Bone marrow smear:
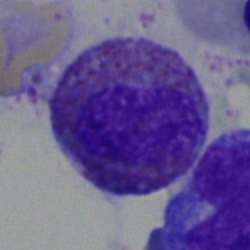

Cell = eosinophilic granulocyte.